250 by 250 pixels. Bone marrow smear — 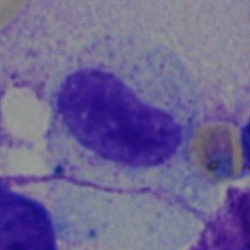
Showing a metamyelocyte.